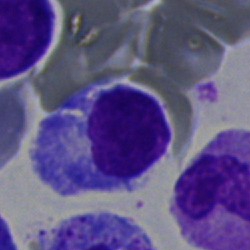Single-cell crop from a bone marrow smear: lymphocyte.